Bone marrow aspirate smear — 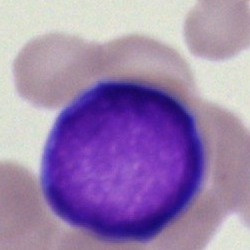 {"cell_type": "blast"}